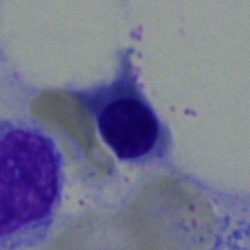 Single-cell crop from a bone marrow smear: nucleated red cell.